Bone marrow aspirate smear:
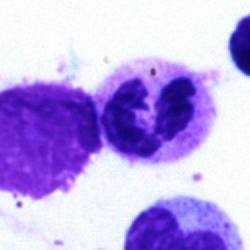

Cell type = segmented neutrophil.